Bone marrow aspirate smear — 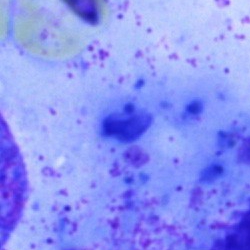Artefact.